Bone marrow aspirate smear: 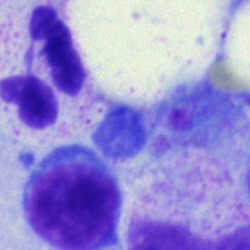 {"cell_type": "unidentifiable cell"}